Bone marrow aspirate smear:
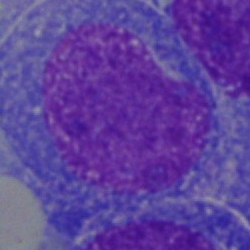Specimen: bone marrow smear.
Morphological class: blast.